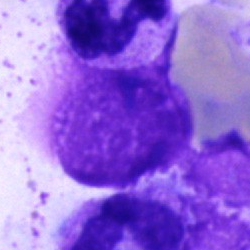 {"cell_type": "artifact"}